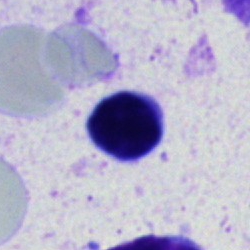
A lymphocyte on a bone marrow smear.